Image size 250×250; bone marrow aspirate smear: 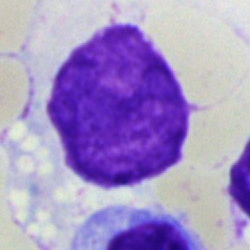
Specimen: bone marrow smear.
Cell: artifact.